Bone marrow aspirate smear:
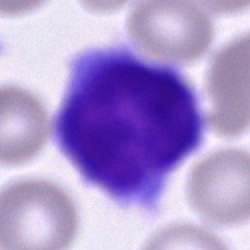
Specimen: bone marrow aspirate smear.
Classification: unidentifiable cell.